Bone marrow aspirate smear — 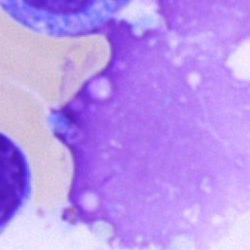The cell shown is an artifact.